Pappenheim-stained. Bone marrow aspirate smear:
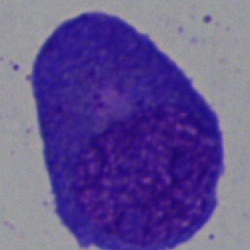

{"cell_type": "eosinophilic granulocyte", "lineage": "myeloid"}